May-Grünwald-Giemsa/Pappenheim stain. Bone marrow smear
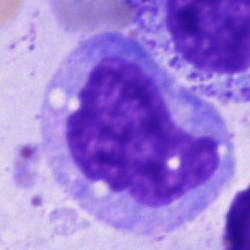
Monocyte.